Cell of interest centered in the field; bone marrow aspirate smear: 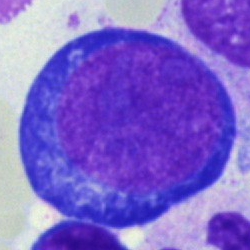A proerythroblast.